Bone marrow aspirate smear: 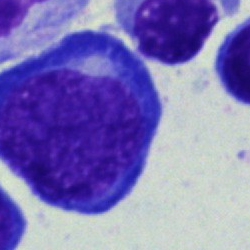Showing a pronormoblast.